Bone marrow aspirate smear. 250 by 250 pixels:
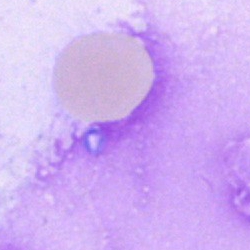Q: What is shown here?
A: It is an artefact.